Bone marrow smear; cell of interest centered in the field; 40× objective, oil immersion:
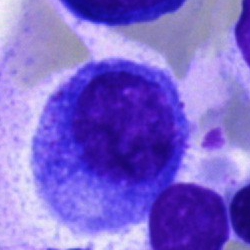 Cell at the center identified as a promyelocyte.